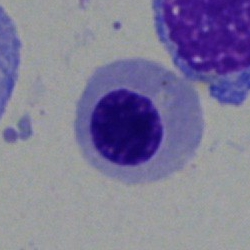 {"cell_type": "normoblast", "lineage": "erythroid"}